MGG-stained · bone marrow aspirate smear
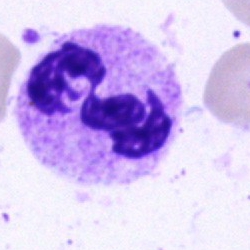 The cell shown is a neutrophil (segmented).